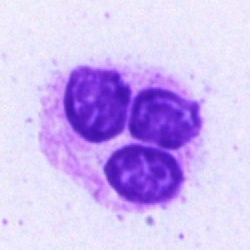
{"cell_type": "segmented neutrophil", "lineage": "myeloid"}